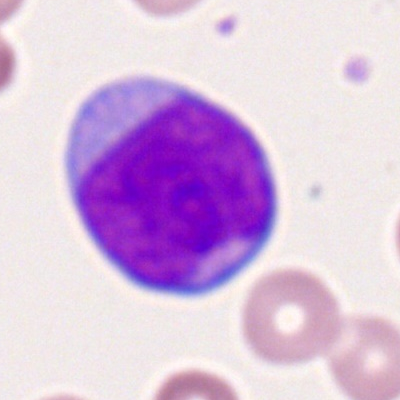
A myeloid blast on a peripheral blood smear.